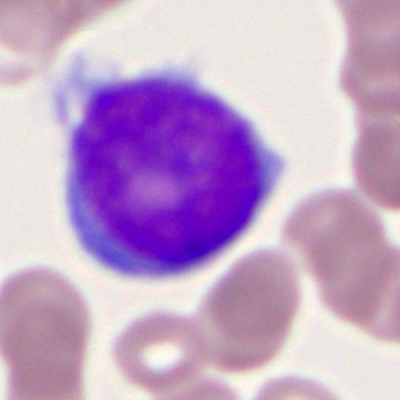
Q: What cell is this?
A: This is a myeloid blast.